Bone marrow aspirate smear. Cropped around one cell
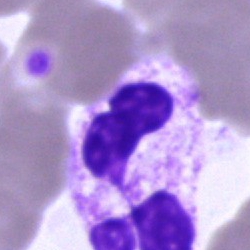This is a neutrophil (segmented).